40× oil immersion; bone marrow smear: 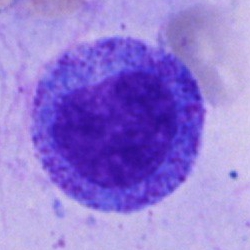

The cell shown is a promyelocyte.